Bone marrow smear:
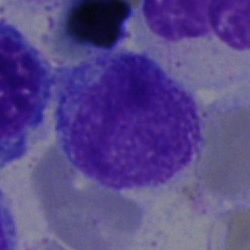
Morphology — lymphocyte.